Peripheral blood film:
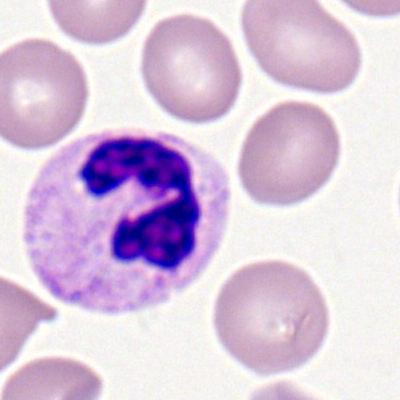
Morphological class = neutrophil (segmented).